Image size 400×400 · peripheral blood film: 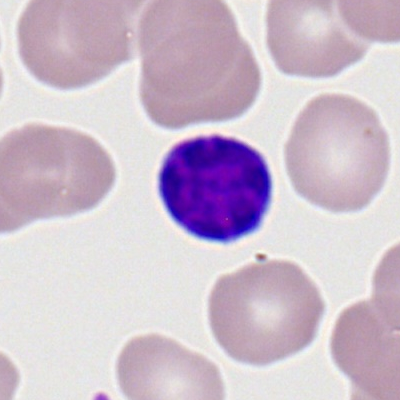

Morphology — typical lymphocyte.